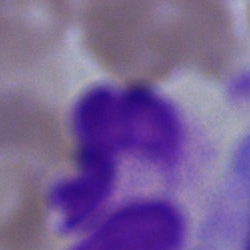

Morphological class — artifact.